Bone marrow smear:
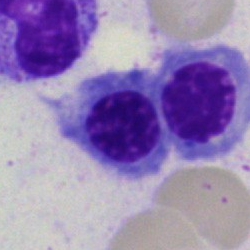 Morphology — normoblast.